Cropped around one cell · bone marrow aspirate smear · 40× oil immersion:
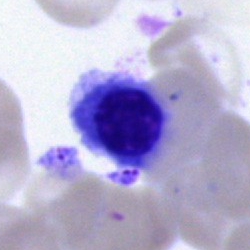
Morphology consistent with a normoblast.